Peripheral blood smear. Brightfield, 100× oil-immersion objective
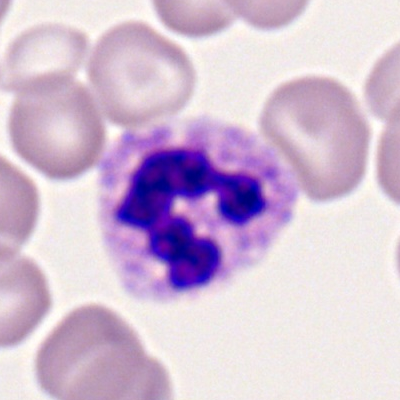Impression → neutrophil (segmented).